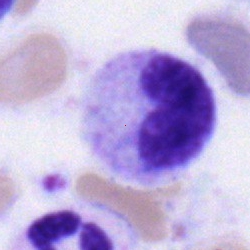

Specimen: bone marrow smear.
Morphological class: metamyelocyte.
Lineage: myeloid.